Bone marrow smear · field centered on one cell: 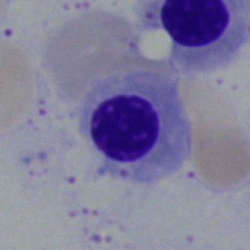

Specimen: bone marrow smear.
Classification: normoblast.
Lineage: erythroid.